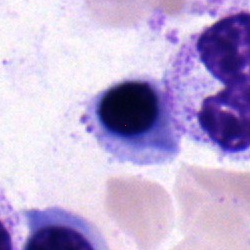Morphological class: nucleated red cell.